Bone marrow smear.
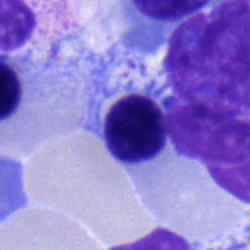

This is a nucleated red blood cell.